Bone marrow aspirate smear
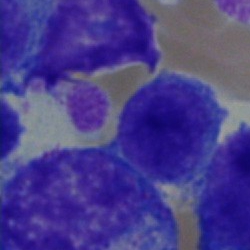
The morphological class is lymphocyte.